Peripheral blood smear: 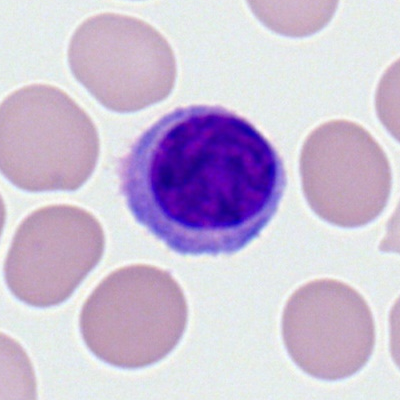
Q: Identify the cell.
A: A typical lymphocyte.